May-Grünwald-Giemsa stain; bone marrow aspirate smear: 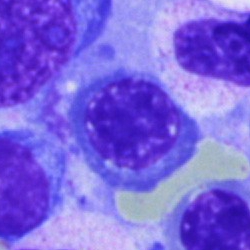

Q: What is shown here?
A: Normoblast.